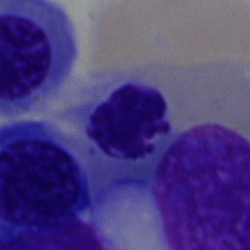 Impression → nucleated red blood cell.